Image size 250×250 · cropped around one cell · bone marrow aspirate smear.
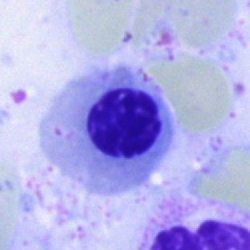
Q: What type of cell is this?
A: A nucleated red cell.